Bone marrow aspirate smear.
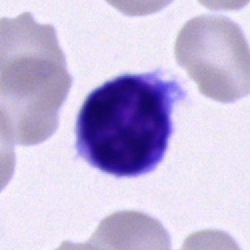 A lymphocyte.